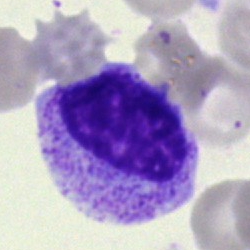 Specimen: bone marrow aspirate smear.
Morphological class: myelocyte.